Bone marrow smear — 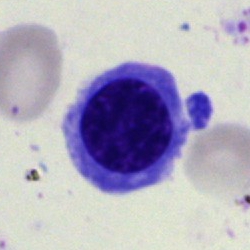

Q: What is shown here?
A: Nucleated red blood cell.